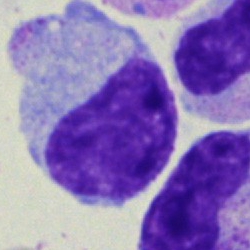
The classification is monocyte.